Bone marrow aspirate smear: 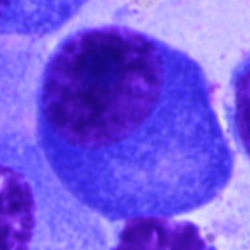 Specimen: bone marrow aspirate smear.
Classification: plasmacyte.